Bone marrow aspirate smear; 250×250 — 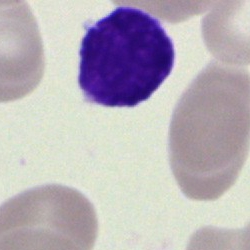

A lymphocyte.